Field centered on one cell · May-Grünwald-Giemsa stain · bone marrow smear — 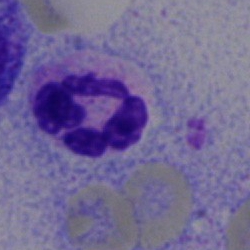Morphology consistent with a neutrophil (segmented).